Bone marrow aspirate smear.
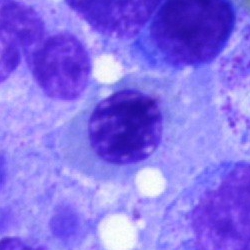
Specimen: bone marrow aspirate smear.
Classification: normoblast.